Peripheral blood film
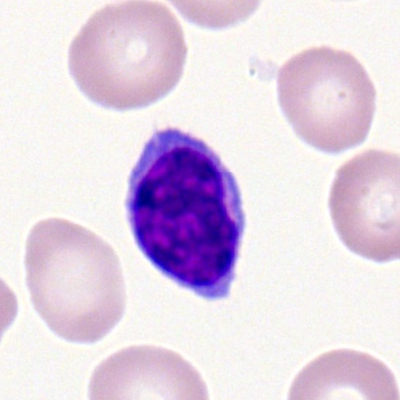
{"cell_type": "lymphocyte"}